Bone marrow smear:
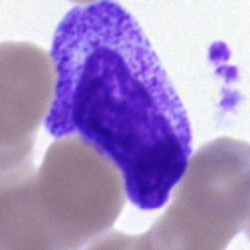

A myelocyte.